Bone marrow smear. May-Grünwald-Giemsa/Pappenheim stain. Single-cell crop — 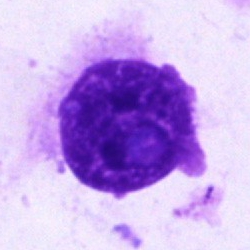Q: What is shown here?
A: This is an artifact.